Bone marrow smear. Image size 250×250
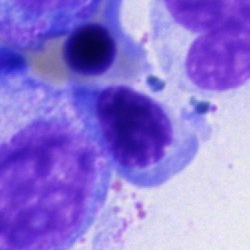Q: What cell is this?
A: Erythroblast.